Bone marrow aspirate smear.
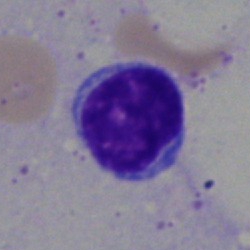 Q: Identify the cell.
A: Lymphocyte.